Bone marrow aspirate smear.
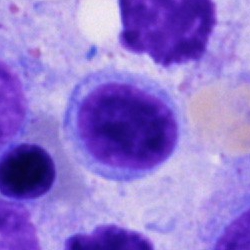
Morphological class: lymphocyte.